Bone marrow smear.
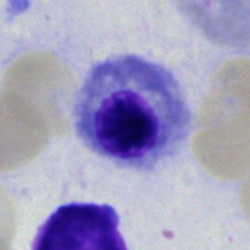Classification — normoblast.